Peripheral blood film
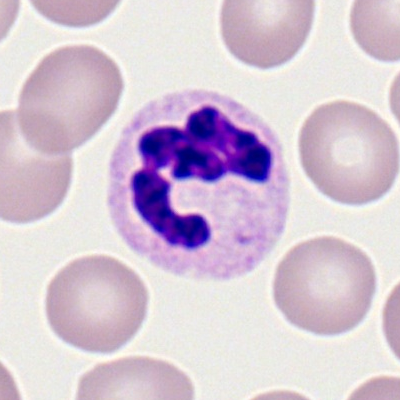{"cell_type": "neutrophil (segmented)"}